Bone marrow smear — 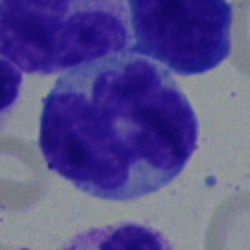

{"cell_type": "monocyte", "lineage": "myeloid"}